Bone marrow aspirate smear.
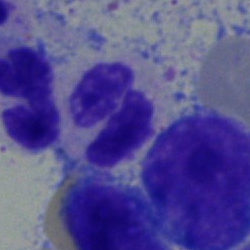

Classification: neutrophil (segmented).